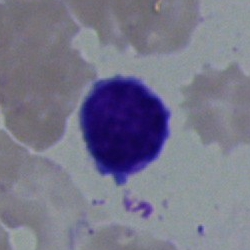

Q: What is the morphological classification of this cell?
A: Lymphocyte.